Bone marrow smear — 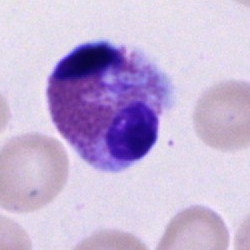

Classification = eosinophil.